250 by 250 pixels · bone marrow smear · May-Grünwald-Giemsa stain: 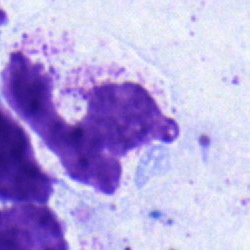 Morphology — neutrophil (segmented).